Bone marrow smear
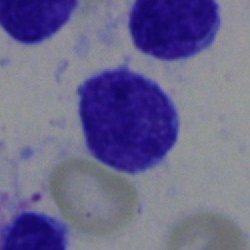Morphology — lymphocyte.